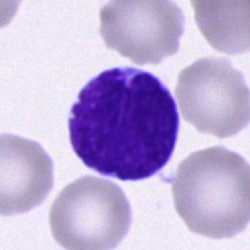

Cell — lymphocyte.